Bone marrow aspirate smear.
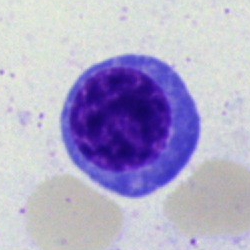

Morphological class — nucleated red blood cell.